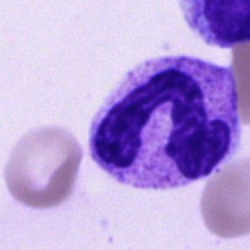Bone marrow aspirate smear, cell at the center — band neutrophil.